Image size 400×400 · peripheral blood film.
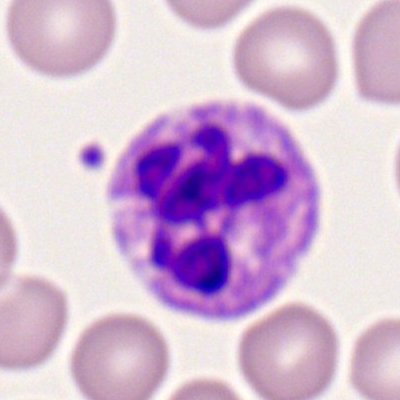

A segmented neutrophil.